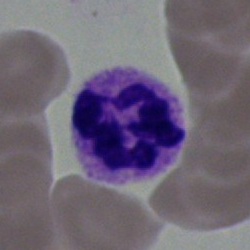 Cell type — polymorphonuclear neutrophil.